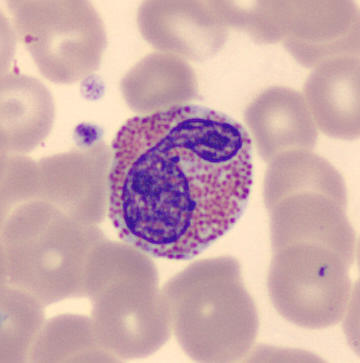
An eosinophil.